Bone marrow aspirate smear
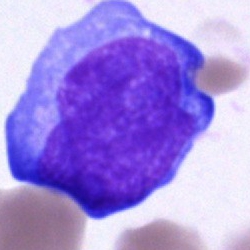Specimen: bone marrow smear.
Classification: blast cell.